Bone marrow aspirate smear: 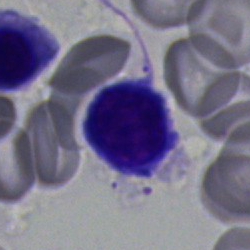

Q: Identify the cell.
A: A lymphocyte.